250×250 px. Bone marrow smear — 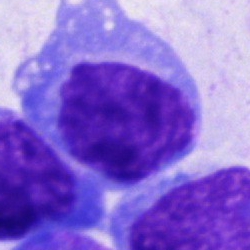
Impression → unidentifiable cell.